Bone marrow aspirate smear; 250×250; cropped around one cell
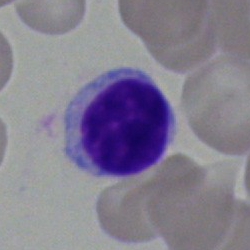 Lymphocyte.